Bone marrow smear.
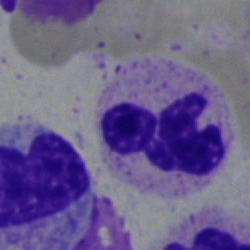 Classification = neutrophil (segmented).